250×250 · bone marrow smear — 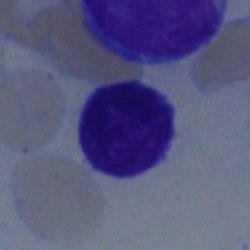 The cell shown is a lymphocyte.